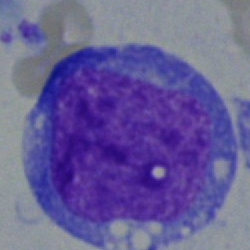Q: Identify the cell.
A: It is a blast cell.